Bone marrow smear
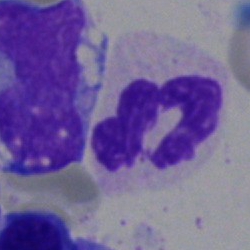 A neutrophil (segmented).